Bone marrow smear.
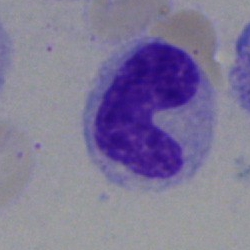 Classification = band-form neutrophil.